Bone marrow smear · cropped around one cell — 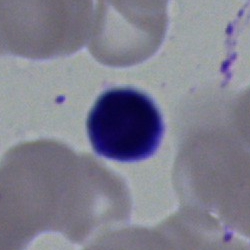
Q: What is shown here?
A: It is a lymphocyte.